Bone marrow smear · field centered on one cell: 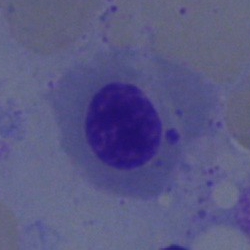 Classification = erythroblast.